Cell of interest centered in the field; bone marrow aspirate smear; brightfield microscopy, 40× oil immersion — 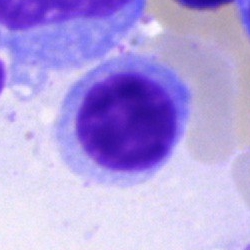
Q: Identify the cell.
A: It is a lymphocyte.